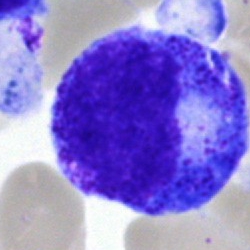
A promyelocyte.